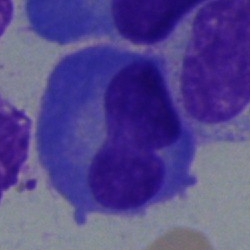 A plasma cell.